Field centered on one cell · Romanowsky-stained · peripheral blood film:
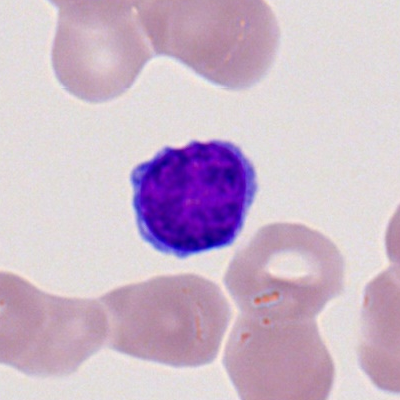

The cell shown is a lymphocyte.